Bone marrow smear; brightfield microscopy, 40× oil immersion: 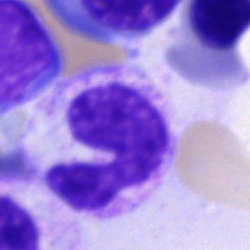
Impression → segmented neutrophil.